Bone marrow aspirate smear — 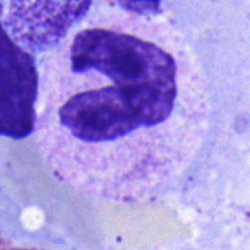Morphology — band-form neutrophil.